May-Grünwald-Giemsa stain; bone marrow aspirate smear; brightfield, 40× oil-immersion objective:
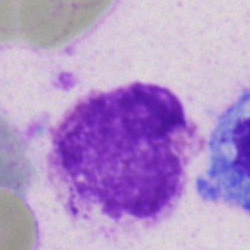

Q: What is shown here?
A: It is an artefact.